MGG-stained; image size 250×250; bone marrow smear: 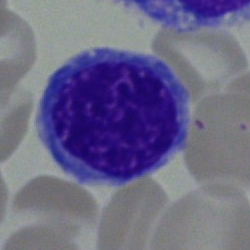
Morphological class = normoblast.